Bone marrow smear:
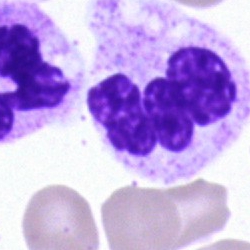Specimen: bone marrow aspirate smear.
Cell: segmented neutrophil.